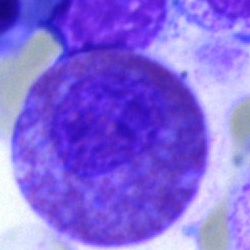 Cell type — eosinophilic granulocyte.